Bone marrow aspirate smear: 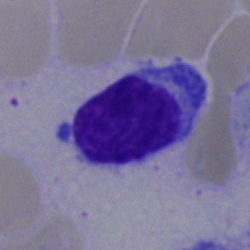 Q: What type of cell is this?
A: This is a lymphocyte.